Bone marrow smear.
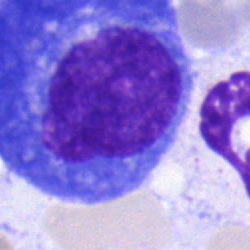

Cell type — plasma cell.